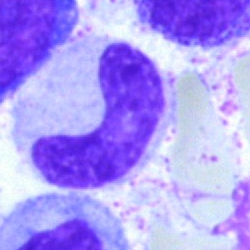
Cell: band neutrophil.